Single-cell crop · 250×250 · bone marrow aspirate smear: 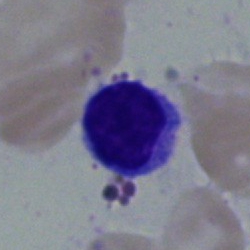
Q: What is the morphological classification of this cell?
A: It is a lymphocyte.